Bone marrow smear · 250×250 px:
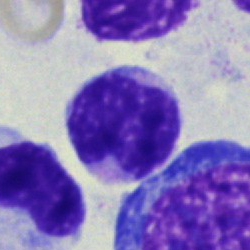 Lymphocyte.